Bone marrow aspirate smear:
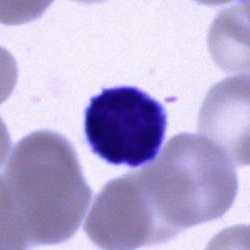 {"cell_type": "lymphocyte", "lineage": "lymphoid"}